Bone marrow smear
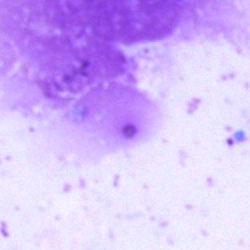 Morphology → artefact.